Bone marrow smear · brightfield microscopy, 40× oil immersion
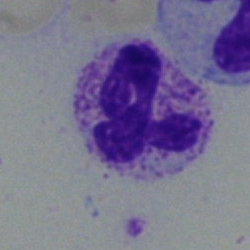

Q: Identify the cell.
A: It is a polymorphonuclear neutrophil.